Romanowsky stain. Peripheral blood smear
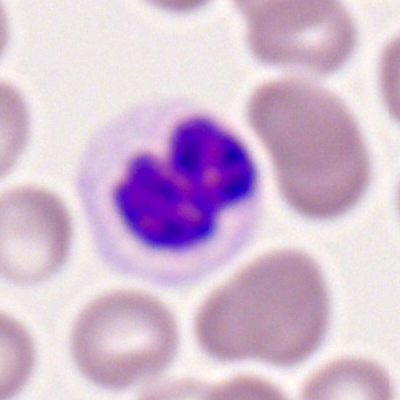
Specimen: peripheral blood smear.
Morphological class: neutrophil (segmented).
Lineage: myeloid.